Pappenheim-stained. 250 by 250 pixels. Bone marrow aspirate smear.
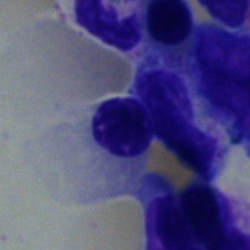
Morphology consistent with an erythroblast.